Bone marrow smear — 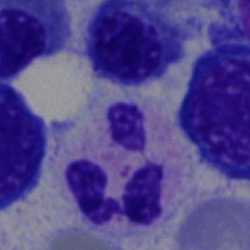

Morphology → segmented neutrophil.